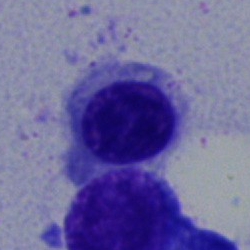Specimen: bone marrow aspirate smear.
Classification: erythroblast.